Bone marrow smear; 250×250 px; May-Grünwald-Giemsa stain: 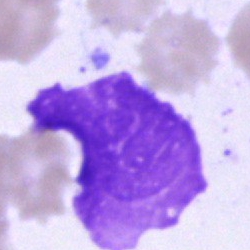 This is an artefact.